40× objective, oil immersion. Bone marrow smear: 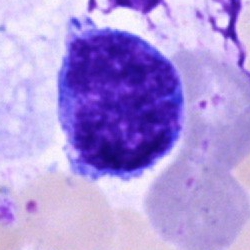
Blast.